Romanowsky stain. Peripheral blood film: 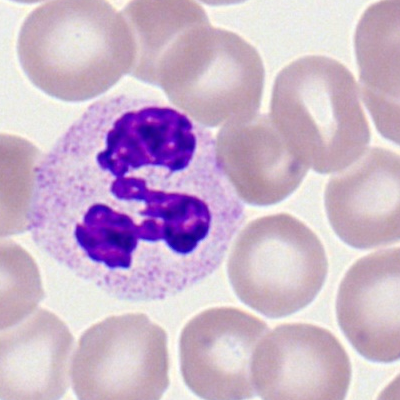Cell type = segmented neutrophil.